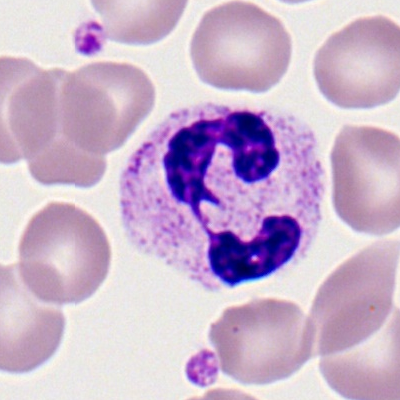
Cell type = neutrophil (segmented).